Bone marrow aspirate smear
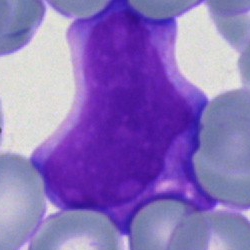Morphology — blast cell.